Brightfield, 40× oil-immersion objective · bone marrow smear
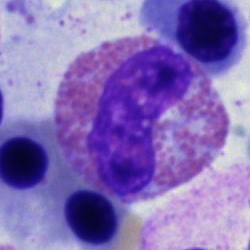

Morphology — eosinophil.